Bone marrow aspirate smear: 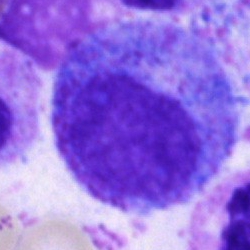Cell at the center identified as a promyelocyte.